Image size 250×250. Bone marrow aspirate smear. Brightfield, 40× oil-immersion objective.
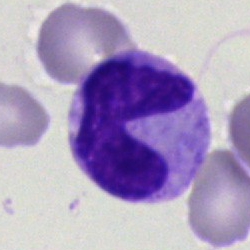
Cell at the center identified as a polymorphonuclear neutrophil.